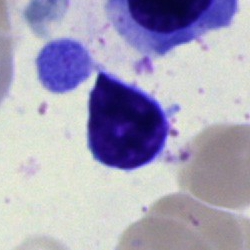
Cell type = lymphocyte.